Cell of interest centered in the field · bone marrow aspirate smear · Pappenheim-stained: 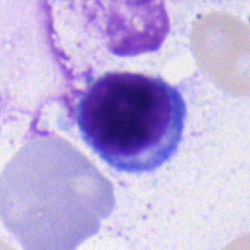 Morphology — lymphocyte.